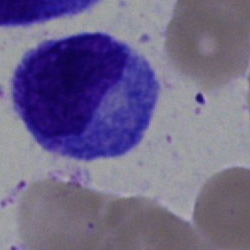

The morphological class is progranulocyte.